Brightfield microscopy, 40× oil immersion; bone marrow aspirate smear.
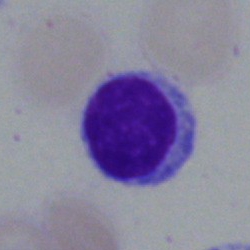

Showing a lymphocyte.